Bone marrow aspirate smear: 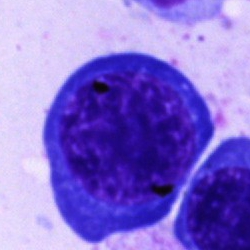{"cell_type": "nucleated red cell", "lineage": "erythroid"}